Peripheral blood smear. Field centered on one cell
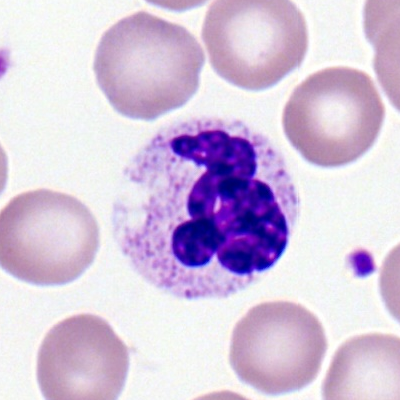
The cell shown is a neutrophil (segmented).